Cropped around one cell · bone marrow smear · May-Grünwald-Giemsa/Pappenheim stain.
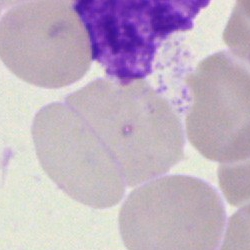Classification: artefact.